Bone marrow aspirate smear: 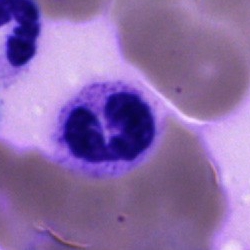Morphology — polymorphonuclear neutrophil.